Bone marrow aspirate smear.
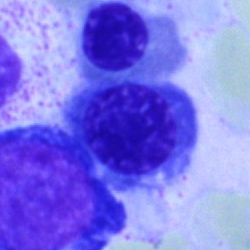
Specimen: bone marrow aspirate smear.
Cell: nucleated red cell.
Lineage: erythroid.